40× objective, oil immersion; bone marrow smear — 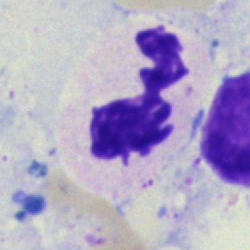The morphological class is polymorphonuclear neutrophil.